Bone marrow aspirate smear.
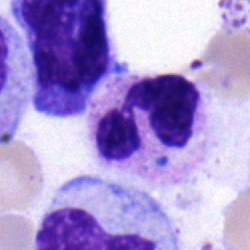Cell at the center identified as a neutrophil (segmented).